Bone marrow smear
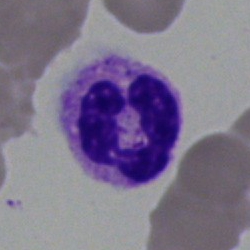This is a neutrophil (segmented).